40× objective, oil immersion. Bone marrow smear:
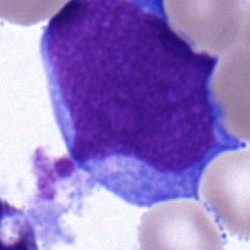Cell: blast.